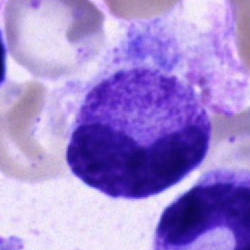 Classification = metamyelocyte.